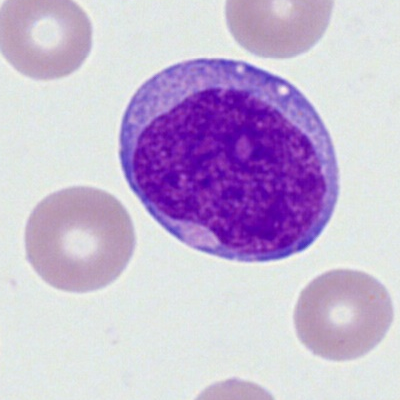Cell type — myeloid blast.